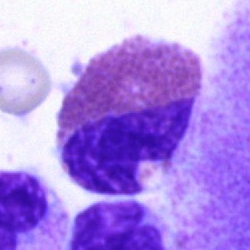

Q: What is the morphological classification of this cell?
A: An eosinophilic granulocyte.